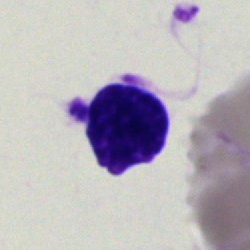An artifact on a bone marrow smear.